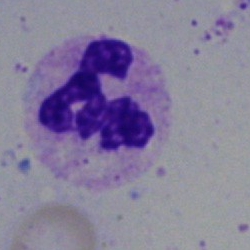

Bone marrow smear showing a polymorphonuclear neutrophil.